Bone marrow aspirate smear · brightfield microscopy, 40× oil immersion · 250×250 — 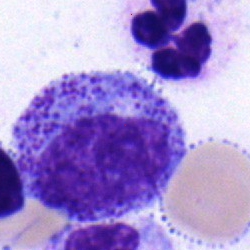
Cell at the center identified as a myelocyte.